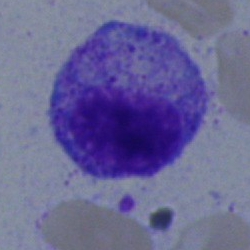 This is a myelocyte.